Bone marrow aspirate smear: 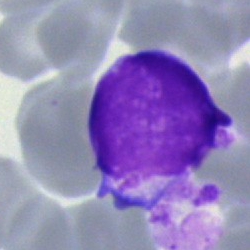 Specimen: bone marrow smear.
Classification: immature lymphocyte.